May-Grünwald-Giemsa/Pappenheim stain. Bone marrow smear:
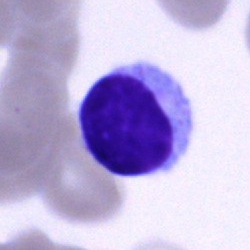
Q: What cell is this?
A: It is a lymphocyte.